Bone marrow aspirate smear
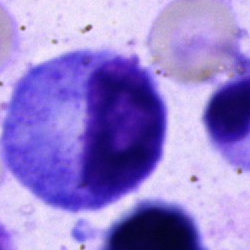Morphology — promyelocyte.